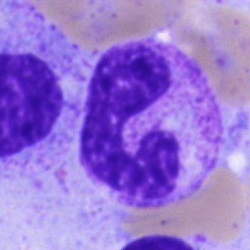The cell is band neutrophil.